Peripheral blood film: 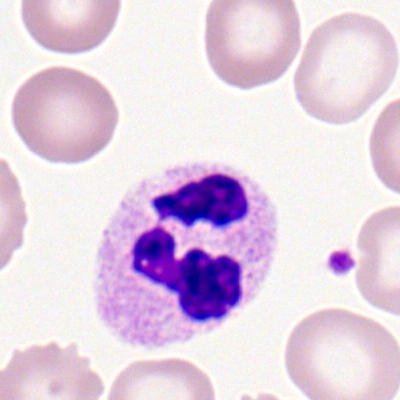Cell — polymorphonuclear neutrophil.